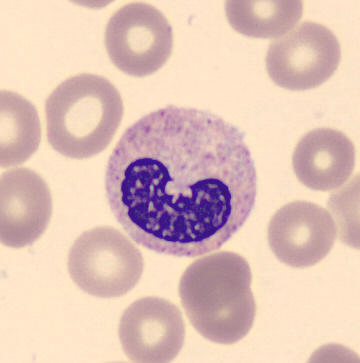
Showing a band neutrophil.

Acquisition: Peripheral blood smear · image size 360×363 · cell of interest centered in the field.